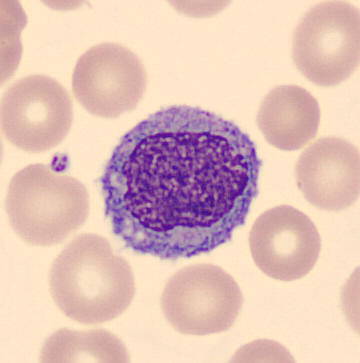Classification — monocyte.